Cropped around one cell · bone marrow aspirate smear.
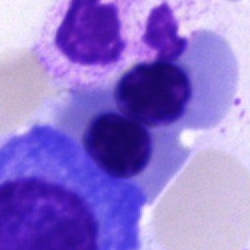

Morphology consistent with a nucleated red cell.